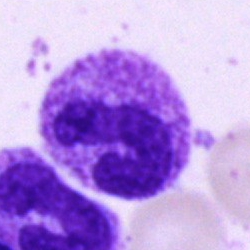

Morphology consistent with a neutrophil (segmented).